Bone marrow smear: 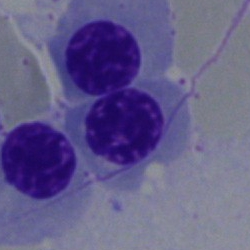 Impression — nucleated red blood cell.